40× oil immersion; 250×250; bone marrow smear: 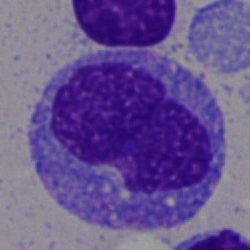Q: Identify the cell.
A: Monocyte.